Bone marrow smear; brightfield, 40× oil-immersion objective
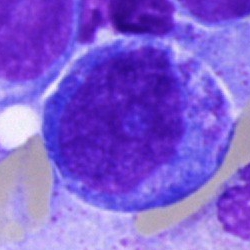Specimen: bone marrow smear.
Classification: progranulocyte.